Bone marrow smear · 250×250 px · 40× objective, oil immersion — 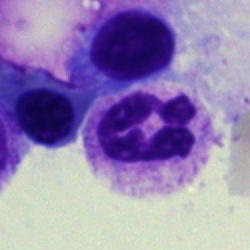 Specimen: bone marrow smear.
Cell type: neutrophil (segmented).
Lineage: myeloid.